Brightfield microscopy, 40× oil immersion. MGG-stained. Bone marrow smear
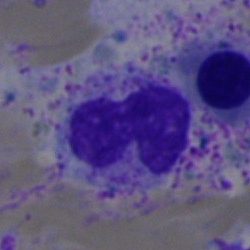
Impression — segmented neutrophil.